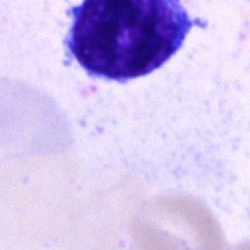
Single-cell crop from a bone marrow smear: unidentifiable cell.